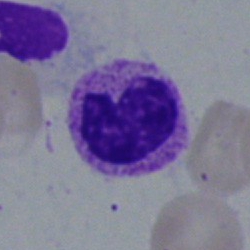 Classification — segmented neutrophil.